Pappenheim-stained; field centered on one cell; bone marrow smear
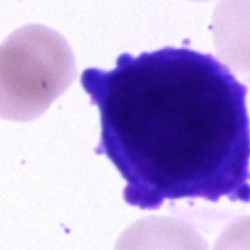 Q: Which cell type is shown here?
A: An unidentifiable cell.